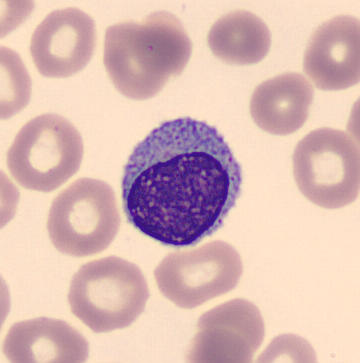 Specimen: peripheral blood film.
Classification: lymphocyte.
Lineage: lymphoid.